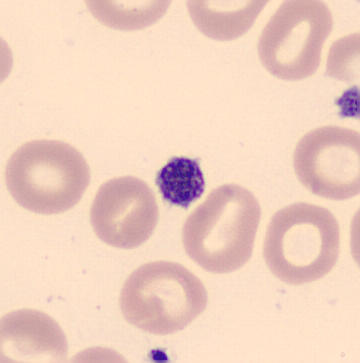
Acquisition: MGG-stained. Peripheral blood smear.

{"cell_type": "thrombocyte"}